Bone marrow aspirate smear. Image size 250×250: 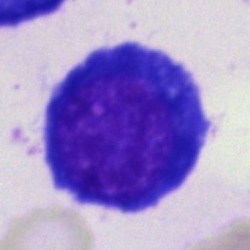

The classification is erythroblast.